Bone marrow smear. Image size 250×250. 40× objective, oil immersion — 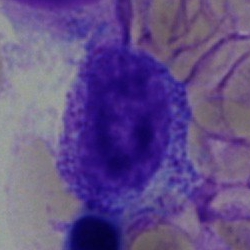Q: Which cell type is shown here?
A: Myelocyte.